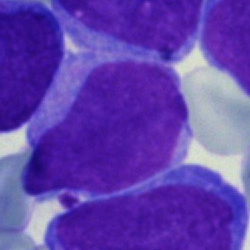
Morphological class = blast.